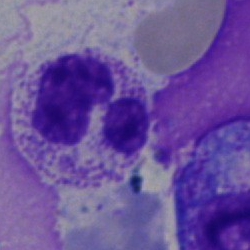

Morphology consistent with a neutrophil (segmented).